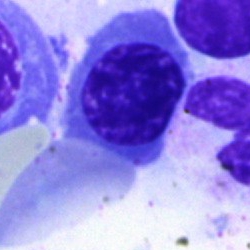 Q: What is the morphological classification of this cell?
A: It is a nucleated red cell.